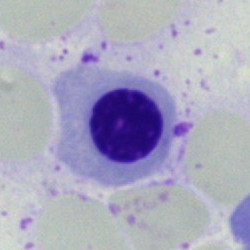

Bone marrow smear showing a nucleated red cell.